250 by 250 pixels · bone marrow aspirate smear:
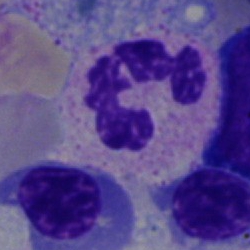 Cell at the center identified as a segmented neutrophil.